May-Grünwald-Giemsa/Pappenheim stain; bone marrow smear; 40× oil immersion:
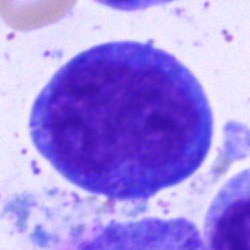Cell at the center identified as a monocyte.